Brightfield microscopy, 40× oil immersion · bone marrow aspirate smear.
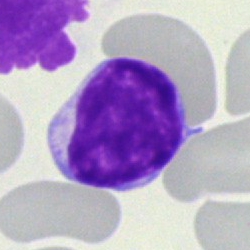
Classification — lymphocyte.